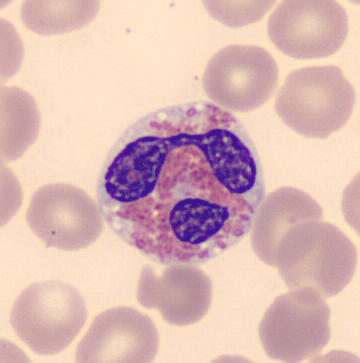

This is an eosinophil.

Peripheral blood film.